Single-cell crop · bone marrow smear · 250×250 px — 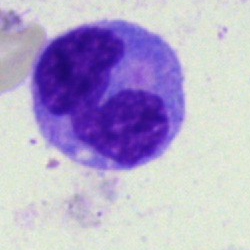Specimen: bone marrow smear.
Morphological class: monocyte.
Lineage: myeloid.